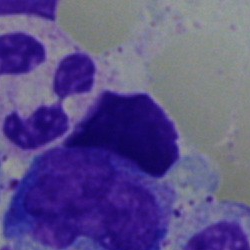

Q: What type of cell is this?
A: A neutrophil (segmented).